Bone marrow smear:
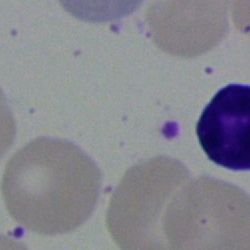 Showing a lymphocyte.